May-Grünwald-Giemsa/Pappenheim stain. Bone marrow smear. 250×250.
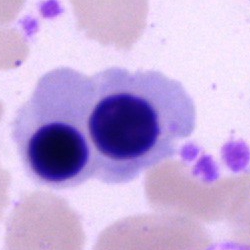
Specimen: bone marrow aspirate smear.
Cell: nucleated red blood cell.
Lineage: erythroid.